Bone marrow smear:
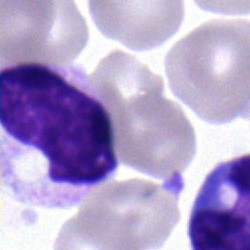Specimen: bone marrow aspirate smear.
Cell: metamyelocyte.
Lineage: myeloid.